Brightfield, 40× oil-immersion objective. Bone marrow aspirate smear:
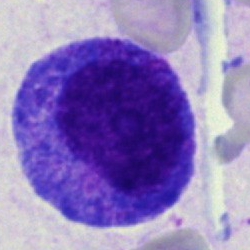 The cell is progranulocyte.